Peripheral blood film:
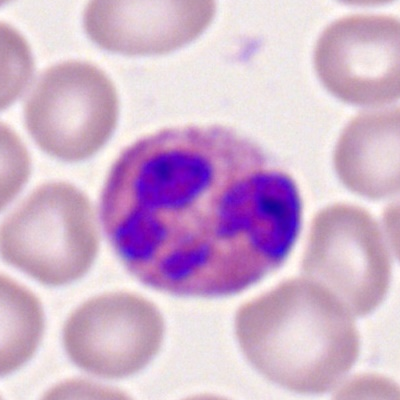 Classification = eosinophil.